Cell of interest centered in the field. Image size 250×250. Bone marrow aspirate smear
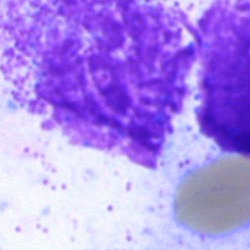 {"cell_type": "artefact"}